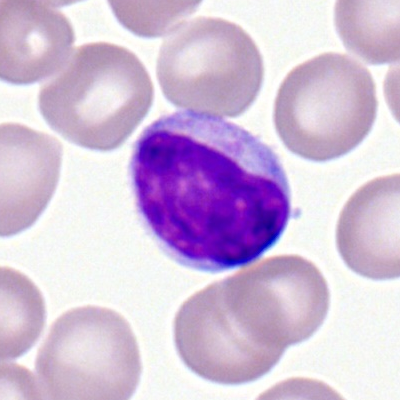{"cell_type": "typical lymphocyte"}